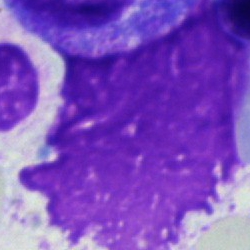Q: What is shown here?
A: Artefact.